250 by 250 pixels; bone marrow aspirate smear; 40× oil immersion.
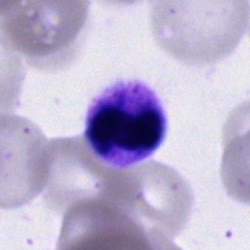The cell shown is a neutrophil (segmented).